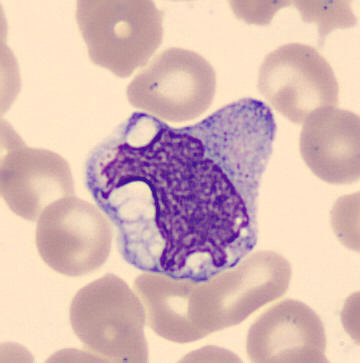Identified as a monocyte.

Peripheral blood film.